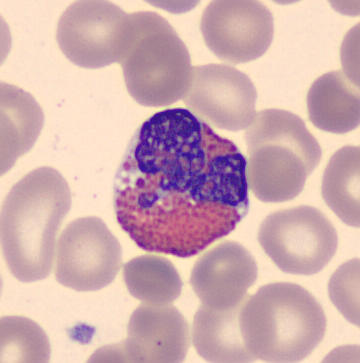 Impression — eosinophil.